Bone marrow smear — 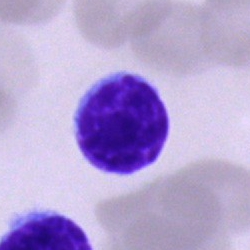Cell type = lymphocyte.